250×250 px · bone marrow aspirate smear.
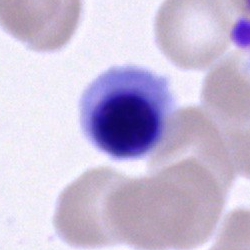Morphology consistent with a nucleated red blood cell.